Bone marrow aspirate smear. Image size 250×250. 40× oil immersion:
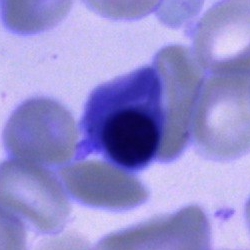
Morphology — nucleated red blood cell.